Bone marrow aspirate smear. Field centered on one cell.
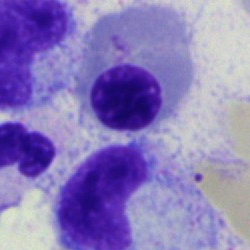Showing a nucleated red blood cell.